Bone marrow aspirate smear:
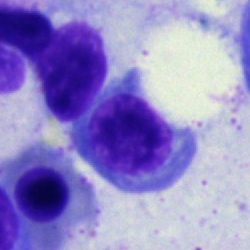Nucleated red cell.